Bone marrow aspirate smear; May-Grünwald-Giemsa/Pappenheim stain.
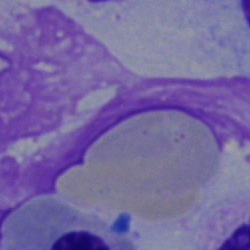Q: What is shown here?
A: This is an artefact.